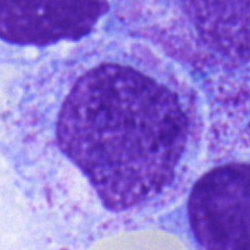
{"cell_type": "myelocyte"}